May-Grünwald-Giemsa stain. Bone marrow smear:
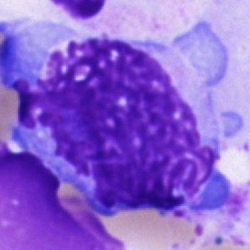
Specimen: bone marrow aspirate smear.
Classification: artifact.